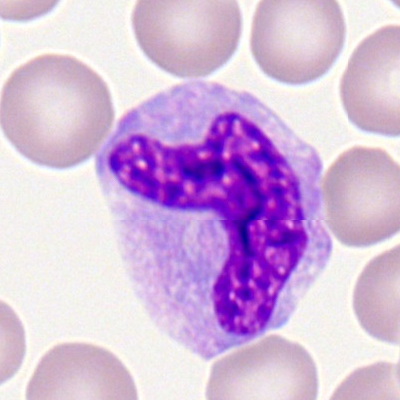 Q: Which cell type is shown here?
A: This is a monocyte.